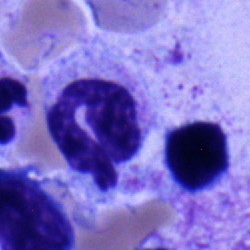 Q: What cell is this?
A: It is a segmented neutrophil.